Brightfield microscopy, 40× oil immersion · bone marrow smear
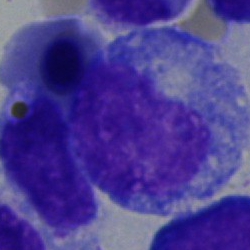 Showing a promyelocyte.